Image size 250×250; May-Grünwald-Giemsa/Pappenheim stain; bone marrow smear:
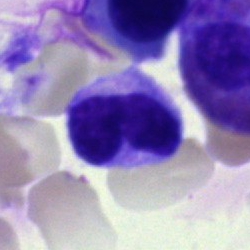 Specimen: bone marrow smear.
Cell type: monocyte.
Lineage: myeloid.